Bone marrow aspirate smear — 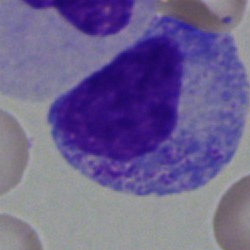 Cell at the center identified as a progranulocyte.